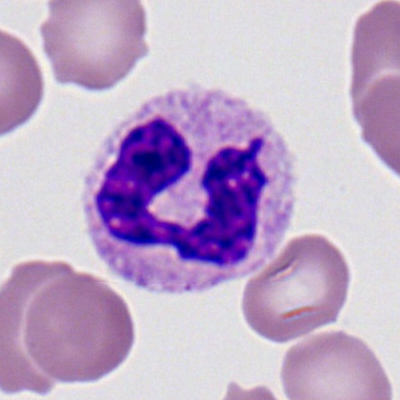 Q: Which cell type is shown here?
A: This is a segmented neutrophil.